Bone marrow smear; single-cell crop — 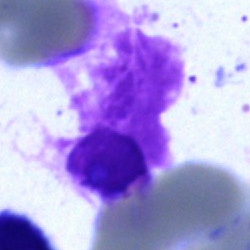Q: What is shown here?
A: Artefact.